40× oil immersion · bone marrow smear:
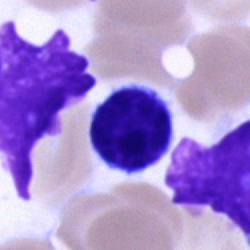

Q: What cell is this?
A: It is a lymphocyte.